Peripheral blood smear: 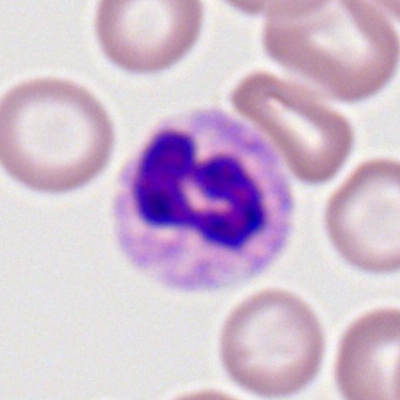Morphology — segmented neutrophil.